Bone marrow aspirate smear · 40× oil immersion · single-cell crop:
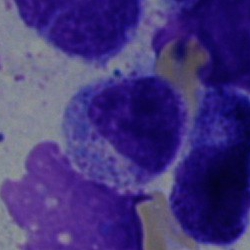

The cell type is myelocyte.